Bone marrow smear:
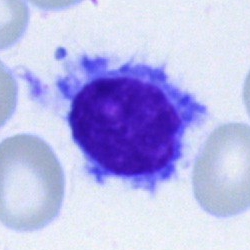

Classification — lymphocyte.